Bone marrow aspirate smear
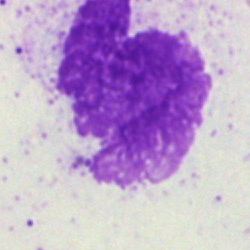An artifact.